Bone marrow aspirate smear.
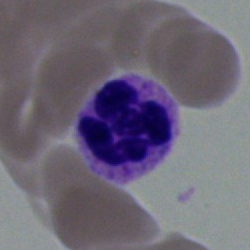
Neutrophil (segmented).